Brightfield microscopy, 40× oil immersion. Bone marrow aspirate smear
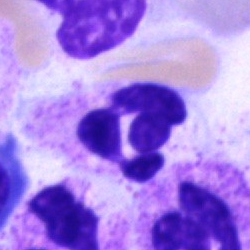

Cell — segmented neutrophil.